MGG-stained. Bone marrow aspirate smear:
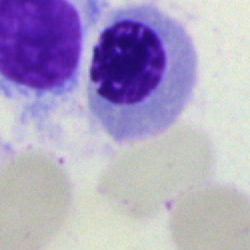

Morphological class: normoblast.